Bone marrow smear
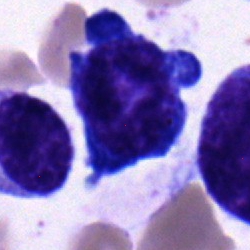 Cell at the center identified as a pronormoblast.